250 by 250 pixels; bone marrow smear — 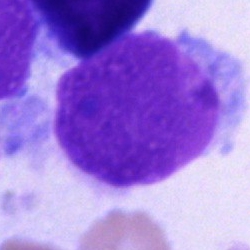

Artifact.